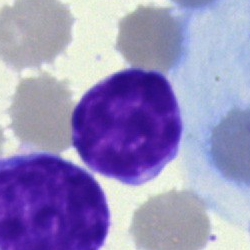
A lymphocyte on a bone marrow smear.